Bone marrow smear. Brightfield microscopy, 40× oil immersion. May-Grünwald-Giemsa stain.
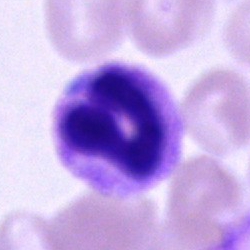 Impression — band-form neutrophil.